250×250; bone marrow smear — 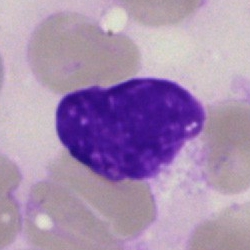An artefact.